Cropped around one cell; bone marrow aspirate smear: 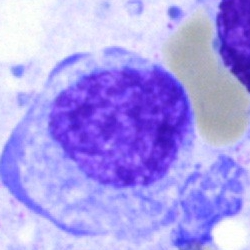

Q: What is shown here?
A: An artefact.